Bone marrow aspirate smear: 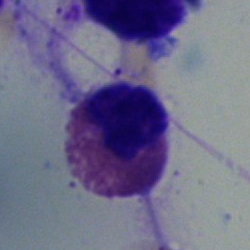

Q: Which cell type is shown here?
A: This is an eosinophilic granulocyte.